Bone marrow aspirate smear: 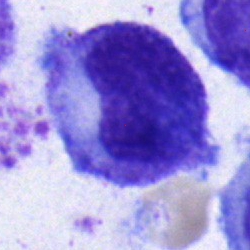 Cell at the center identified as a metamyelocyte.